Cropped around one cell · bone marrow smear: 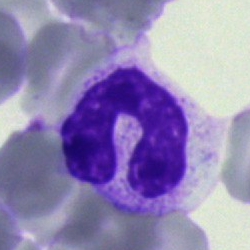

Q: What cell is this?
A: A band neutrophil.